Bone marrow smear. 250×250 px.
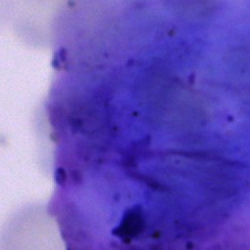

Impression — artifact.